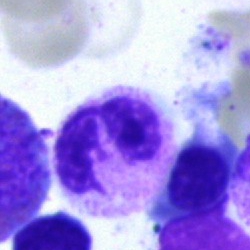

Q: Identify the cell.
A: This is a polymorphonuclear neutrophil.